Cell of interest centered in the field · bone marrow smear:
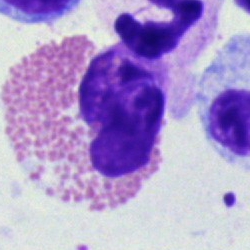 Specimen: bone marrow aspirate smear.
Cell: eosinophil.
Lineage: myeloid.